Bone marrow smear:
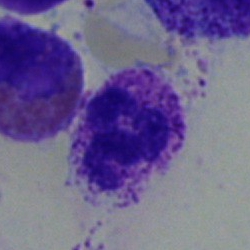Specimen: bone marrow aspirate smear.
Cell: polymorphonuclear neutrophil.
Lineage: myeloid.